Bone marrow aspirate smear:
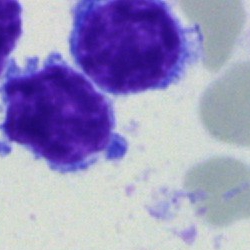

{"cell_type": "lymphocyte"}